Romanowsky stain. Peripheral blood smear
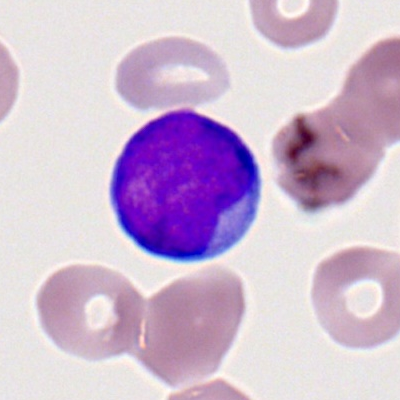 Q: Identify the cell.
A: Myeloblast.